Single-cell crop. Bone marrow smear:
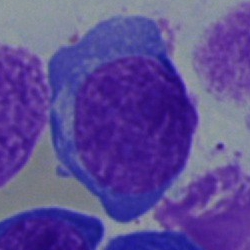
A normoblast.